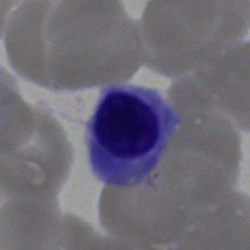

Cell — erythroblast.